Bone marrow smear:
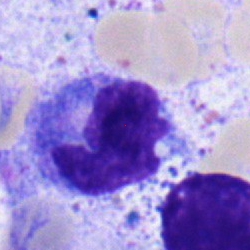
Q: What type of cell is this?
A: An erythroblast.